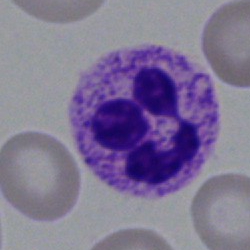
Classification = neutrophil (segmented).